Peripheral blood smear. 400×400: 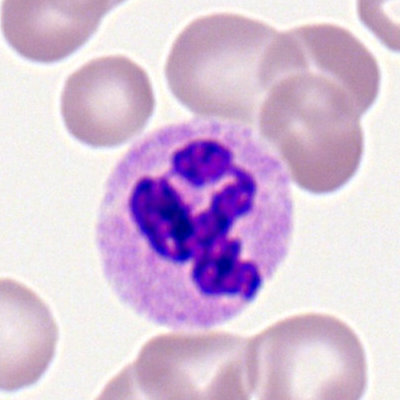 Cell — polymorphonuclear neutrophil.